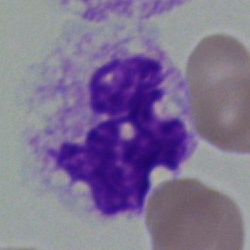

Morphological class = polymorphonuclear neutrophil.